Brightfield microscopy, 40× oil immersion · bone marrow smear · single-cell crop: 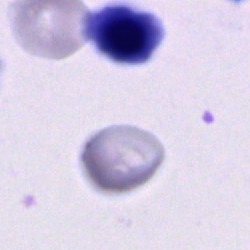Q: Identify the cell.
A: It is an unidentifiable cell.